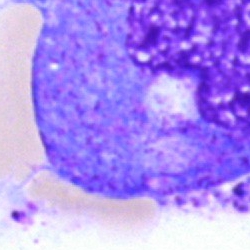Specimen: bone marrow aspirate smear.
Morphological class: monocyte.